Bone marrow smear · image size 250×250.
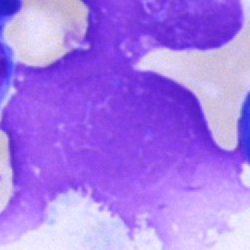
{"cell_type": "artifact"}